Bone marrow smear: 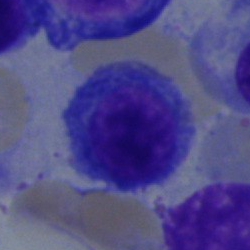Morphology — erythroblast.